Peripheral blood smear — 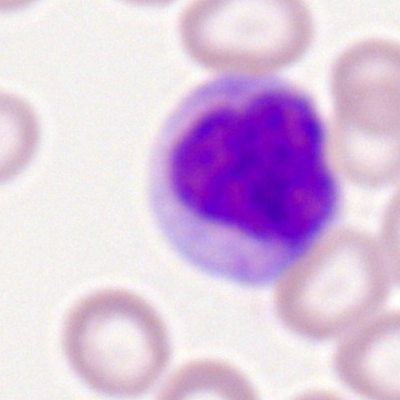

Classification: monocyte.